Bone marrow smear. 250×250.
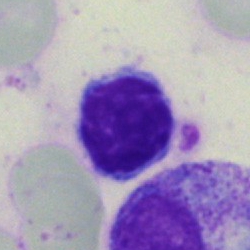
Morphology → lymphocyte.